Field centered on one cell · 40× oil immersion · bone marrow smear:
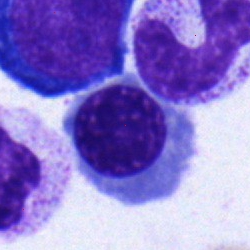
Classification — nucleated red blood cell.